Bone marrow smear — 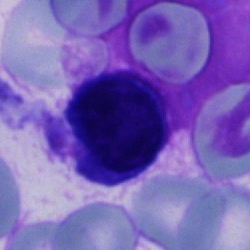
Morphological class = unidentifiable cell.